Bone marrow aspirate smear — 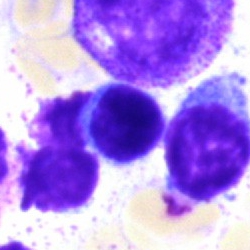
Morphological class — lymphocyte.